Peripheral blood film · cell of interest centered in the field:
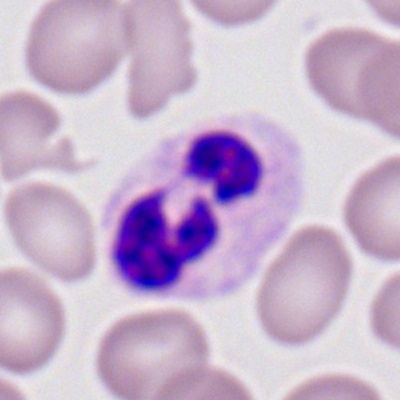Specimen: peripheral blood film.
Cell type: polymorphonuclear neutrophil.
Lineage: myeloid.